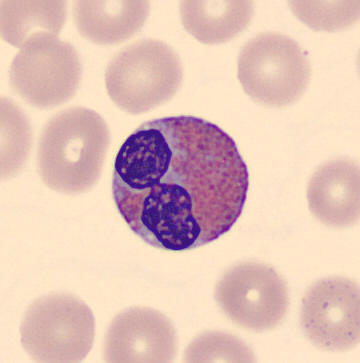Cell at the center identified as an eosinophil.
Image: Peripheral blood smear · 360×363.